Bone marrow aspirate smear. 40× oil immersion.
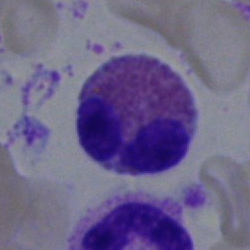
Cell at the center identified as an eosinophilic granulocyte.